Cell of interest centered in the field; bone marrow aspirate smear.
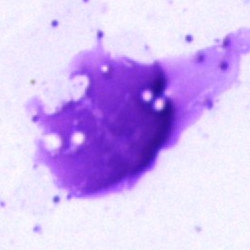

Q: What is shown here?
A: This is an artefact.